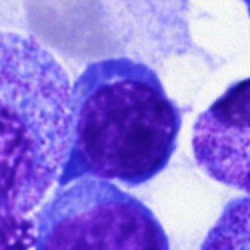{"cell_type": "normoblast", "lineage": "erythroid"}